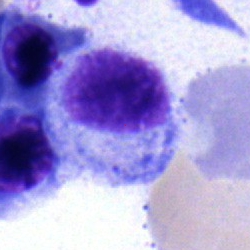Bone marrow smear showing a myelocyte.